Bone marrow aspirate smear · single-cell crop · 40× objective, oil immersion.
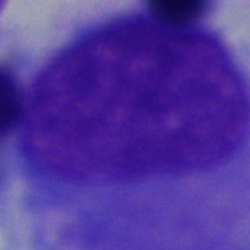

Morphology consistent with an artifact.